Bone marrow smear · cropped around one cell:
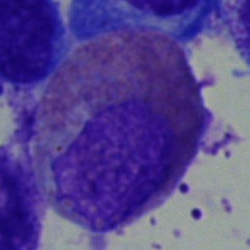The morphological class is eosinophil.